Bone marrow smear.
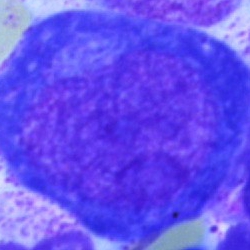 A pronormoblast.